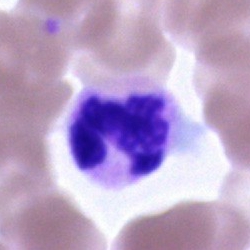

Segmented neutrophil.